May-Grünwald-Giemsa stain. Bone marrow aspirate smear:
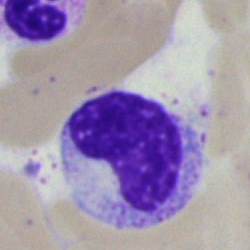

Cell = myelocyte.